Bone marrow smear.
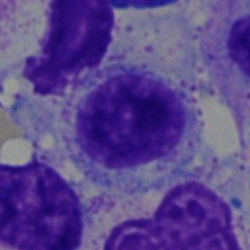

This is a myelocyte.